Romanowsky-stained. Field centered on one cell. Peripheral blood smear
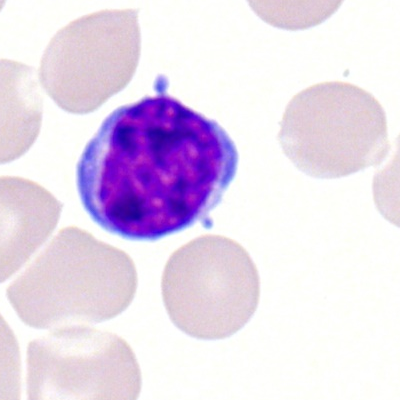Cell: typical lymphocyte.